Bone marrow smear
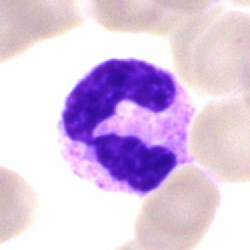

Morphology consistent with a polymorphonuclear neutrophil.